Bone marrow smear:
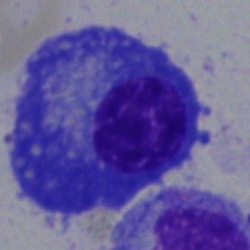
Q: Identify the cell.
A: It is a plasmacyte.